Bone marrow smear.
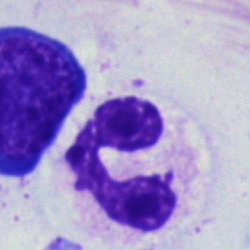The cell is neutrophil (segmented).